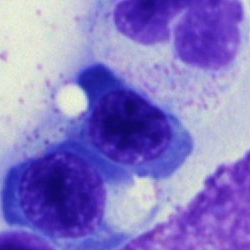

Bone marrow aspirate smear, cell at the center — nucleated red cell.